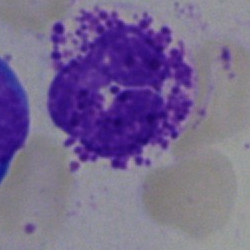 Q: What type of cell is this?
A: This is a basophil.